Bone marrow smear:
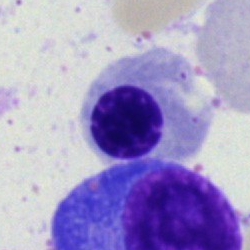

Nucleated red cell.